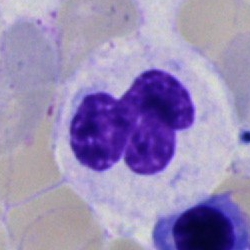
Cell — polymorphonuclear neutrophil.